Pappenheim-stained · bone marrow aspirate smear
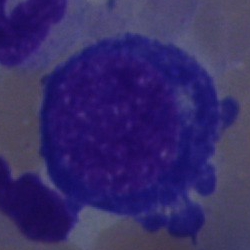

Specimen: bone marrow smear.
Classification: nucleated red cell.
Lineage: erythroid.